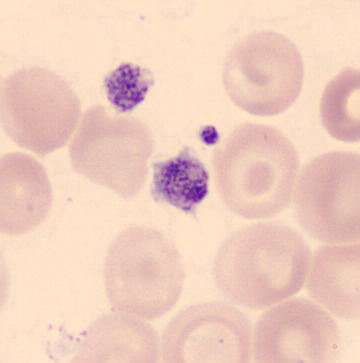 Q: What is shown here?
A: A thrombocyte.
Acquisition: Peripheral blood smear.